Bone marrow smear:
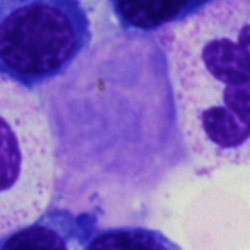Cell type = artefact.